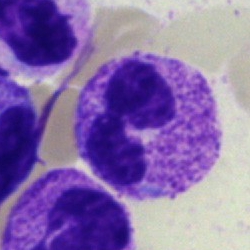

Bone marrow aspirate smear, cell at the center — segmented neutrophil.